Bone marrow smear — 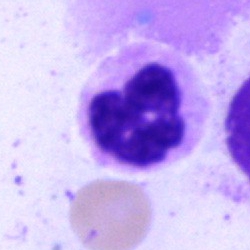Cell — neutrophil (segmented).